Bone marrow smear: 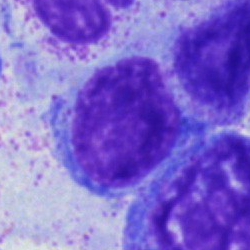

Impression → lymphocyte.